Bone marrow aspirate smear — 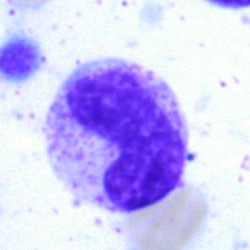 The cell type is stab cell.